Bone marrow aspirate smear — 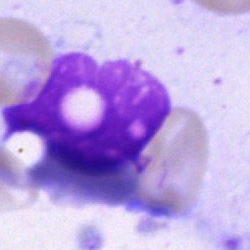 Specimen: bone marrow smear.
Classification: artefact.